Bone marrow smear; 40× oil immersion: 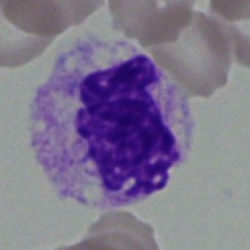

Cell type — polymorphonuclear neutrophil.